Peripheral blood smear:
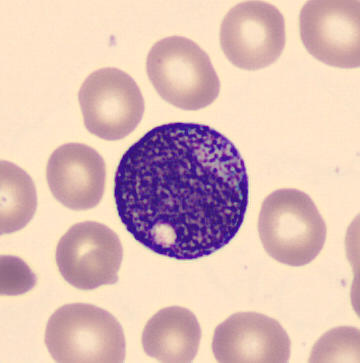 Classification — promyelocyte.